Peripheral blood smear — 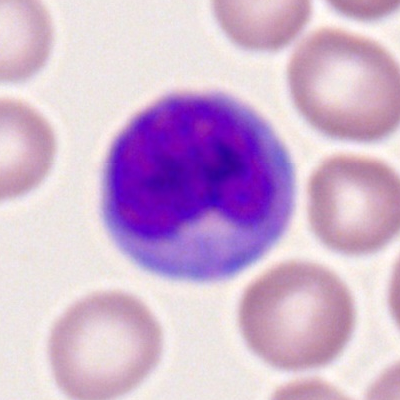
The cell shown is a monocyte.